Bone marrow aspirate smear · brightfield microscopy, 40× oil immersion
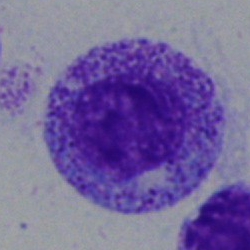
Cell: myelocyte.